40× oil immersion. Bone marrow smear. MGG-stained.
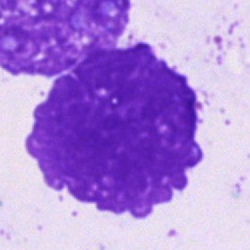

Cell at the center identified as an artifact.